Bone marrow smear · 250×250 px.
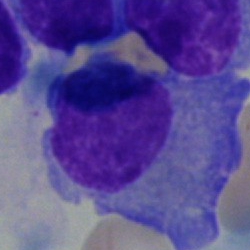
This is a plasma cell.